250×250. Bone marrow aspirate smear. 40× oil immersion — 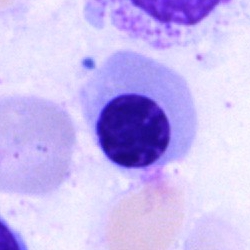
Classification = nucleated red blood cell.